Peripheral blood film
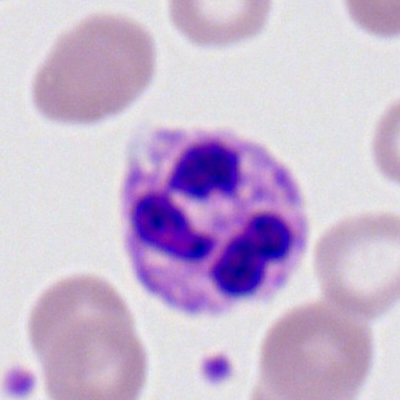
{"cell_type": "polymorphonuclear neutrophil", "lineage": "myeloid"}